Bone marrow aspirate smear. Cell of interest centered in the field
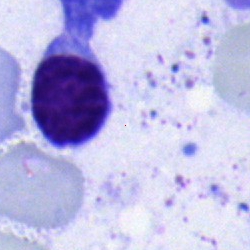Morphology consistent with a lymphocyte.